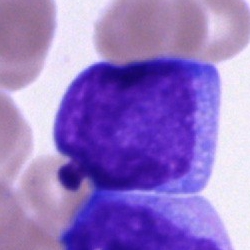

Specimen: bone marrow smear.
Cell type: blast.